40× objective, oil immersion. Bone marrow aspirate smear. Field centered on one cell:
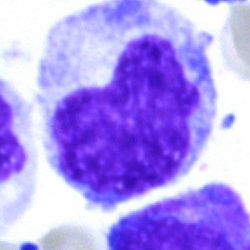 Monocyte.